May-Grünwald-Giemsa stain. Bone marrow aspirate smear: 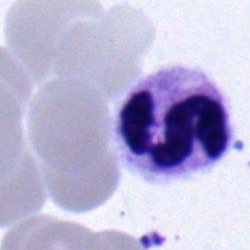Q: What is the morphological classification of this cell?
A: Segmented neutrophil.